Peripheral blood film: 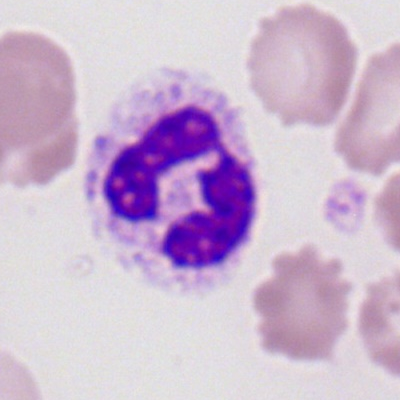

Showing a segmented neutrophil.